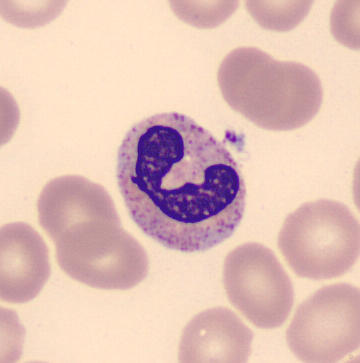 Acquisition: CellaVision DM96 · MGG stain · peripheral blood film.

Q: What is this?
A: It is a stab cell.